Bone marrow aspirate smear. Brightfield microscopy, 40× oil immersion. Single-cell crop
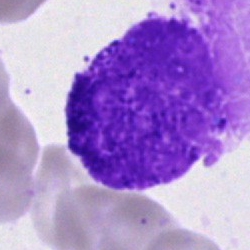 Specimen: bone marrow aspirate smear.
Cell type: artefact.